Bone marrow aspirate smear:
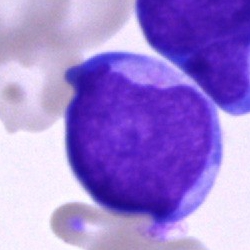 Morphology consistent with a blast cell.